Bone marrow aspirate smear · May-Grünwald-Giemsa stain.
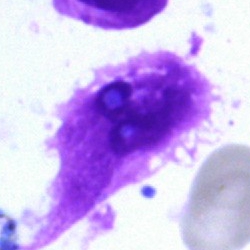Cell — artifact.